Bone marrow smear
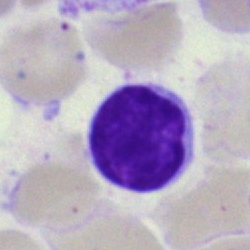

The morphological class is lymphocyte.